Bone marrow aspirate smear
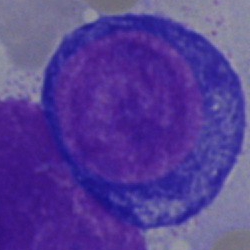 Q: Identify the cell.
A: This is a proerythroblast.